Bone marrow aspirate smear · image size 250×250: 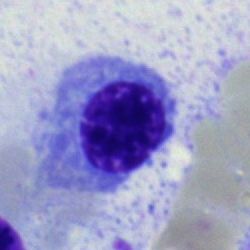Cell type = erythroblast.